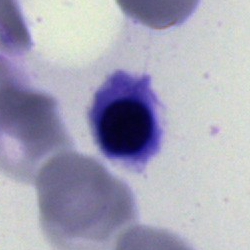 The cell type is nucleated red cell.